Bone marrow aspirate smear
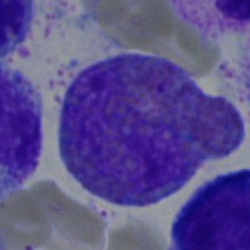Classification = eosinophilic granulocyte.